Bone marrow smear.
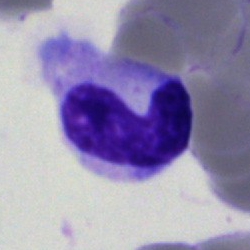Cell at the center identified as a neutrophil (band).